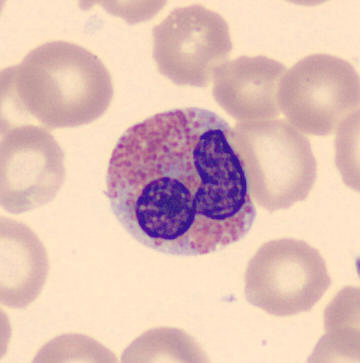 Q: What type of cell is this?
A: Eosinophil. MGG stain. Peripheral blood film. 360×363 px.